Peripheral blood smear · 400×400 px
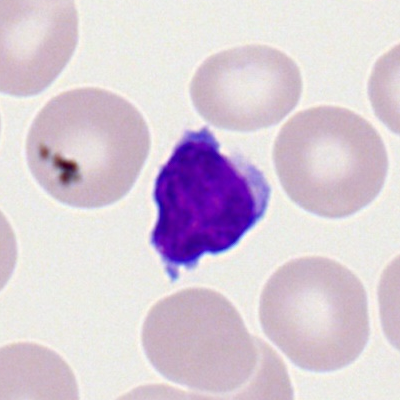 The cell shown is a lymphocyte.